Bone marrow aspirate smear — 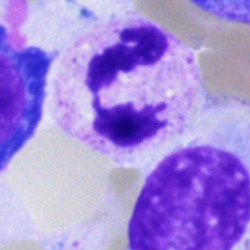 Segmented neutrophil.